Bone marrow smear:
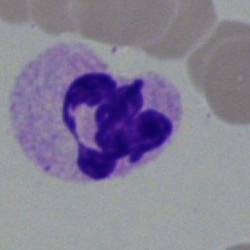

Specimen: bone marrow smear.
Morphological class: polymorphonuclear neutrophil.
Lineage: myeloid.